Bone marrow smear: 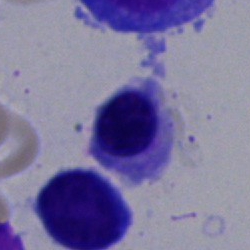 Specimen: bone marrow aspirate smear.
Classification: normoblast.
Lineage: erythroid.